Bone marrow smear; brightfield microscopy, 40× oil immersion — 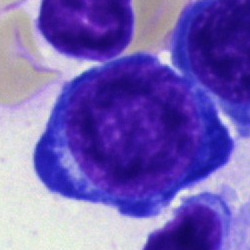Specimen: bone marrow smear.
Cell: nucleated red blood cell.